Peripheral blood smear:
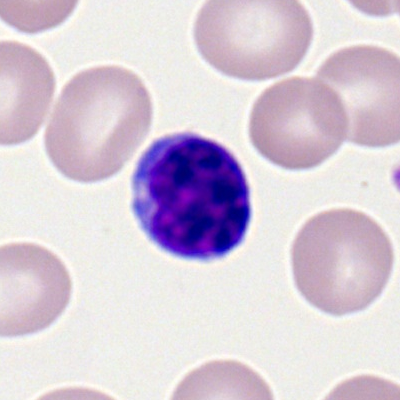 This is a typical lymphocyte.